May-Grünwald-Giemsa/Pappenheim stain · bone marrow aspirate smear · cropped around one cell: 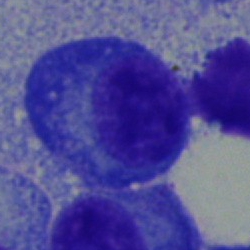 Morphological class = plasmacyte.